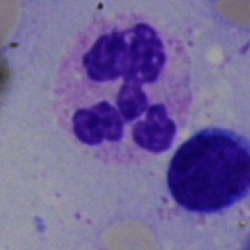 Morphological class: neutrophil (segmented).